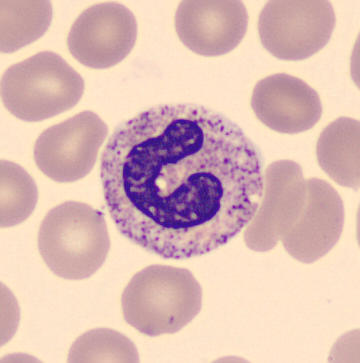
Specimen: peripheral blood smear.
Cell: band neutrophil.
Lineage: myeloid.